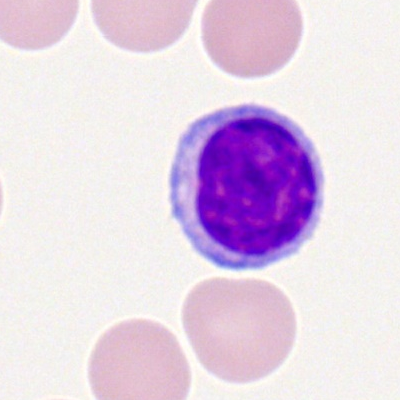
The cell shown is a typical lymphocyte.